Bone marrow smear; May-Grünwald-Giemsa stain — 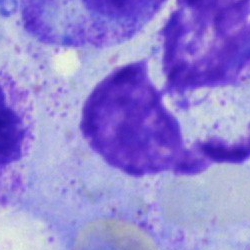
Classification — artefact.